Bone marrow aspirate smear; field centered on one cell.
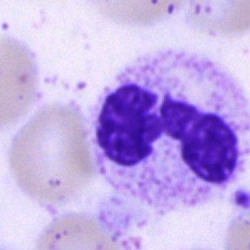

{"cell_type": "polymorphonuclear neutrophil", "lineage": "myeloid"}